Brightfield microscopy, 40× oil immersion · Pappenheim-stained · bone marrow aspirate smear: 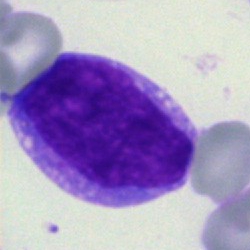Impression — blast.